Bone marrow smear.
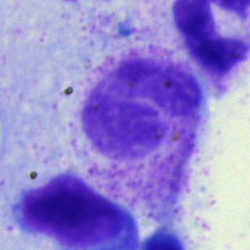 Eosinophil.